Bone marrow aspirate smear; MGG-stained.
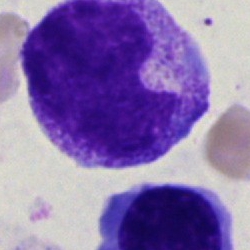 Morphological class: myelocyte.